Bone marrow smear.
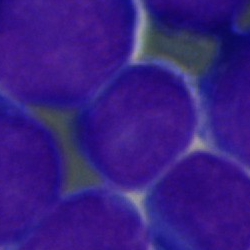
Cell — blast.